Peripheral blood smear: 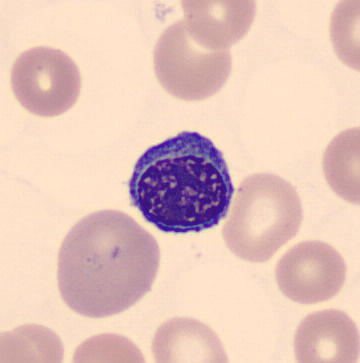Morphology → nucleated red blood cell.